Bone marrow aspirate smear.
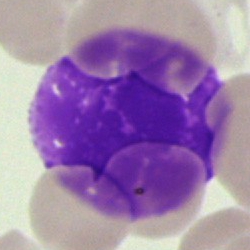
Showing an artefact.